Bone marrow aspirate smear.
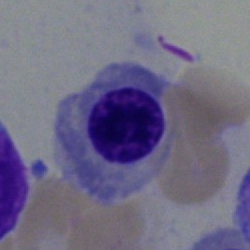 Specimen: bone marrow aspirate smear.
Cell: erythroblast.
Lineage: erythroid.